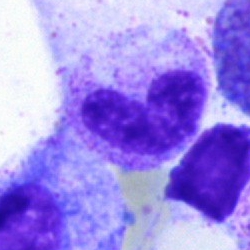
Impression → neutrophil (band).